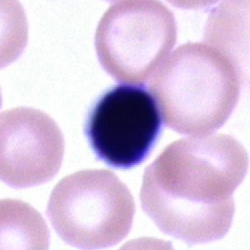
Specimen: bone marrow aspirate smear.
Classification: unidentifiable cell.